250×250 px · bone marrow aspirate smear · cropped around one cell:
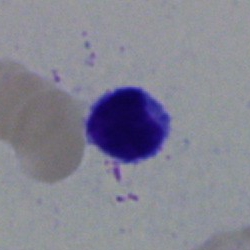
Q: What is the morphological classification of this cell?
A: A lymphocyte.